Peripheral blood film
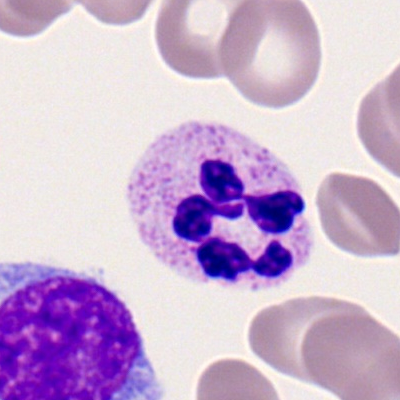
Morphology consistent with a segmented neutrophil.